Single-cell crop · bone marrow aspirate smear:
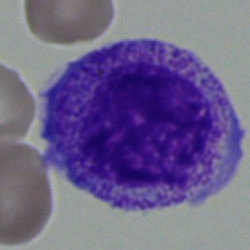 {"cell_type": "promyelocyte", "lineage": "myeloid"}